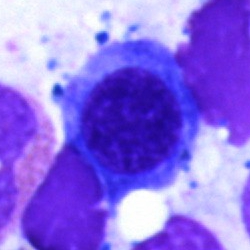
An erythroblast.